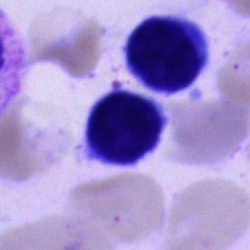A plasma cell.